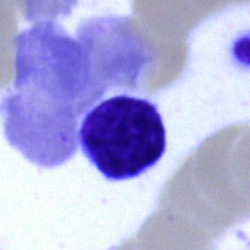
Cell: lymphocyte.